Bone marrow aspirate smear: 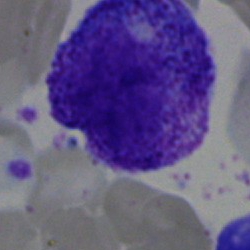 Morphology → progranulocyte.